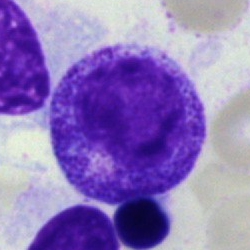
Cell = progranulocyte.